Bone marrow aspirate smear — 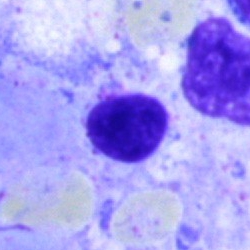
Morphological class = artifact.